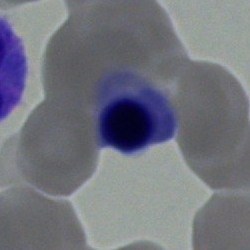

The morphological class is nucleated red blood cell.